Brightfield, 40× oil-immersion objective; single-cell crop; bone marrow smear:
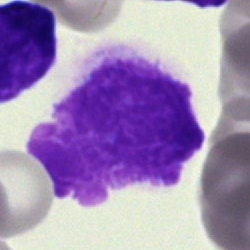
Specimen: bone marrow smear.
Morphological class: artefact.